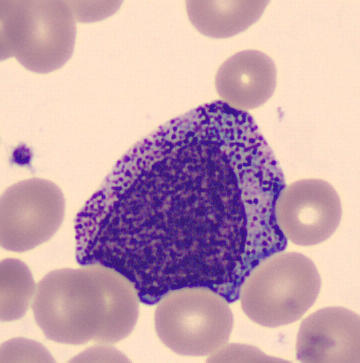 Image: Peripheral blood smear; 360×363 px; cell of interest centered in the field.
Classification: promyelocyte.